Bone marrow aspirate smear:
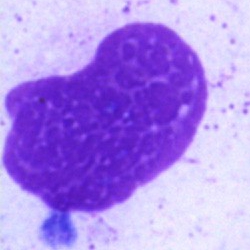

Impression → artefact.